Bone marrow aspirate smear: 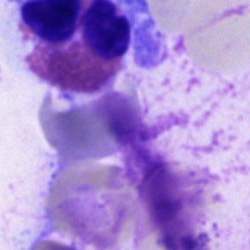The morphological class is artifact.